Bone marrow aspirate smear:
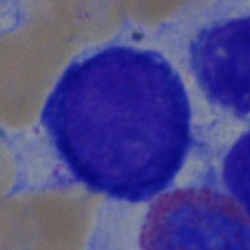
This is a proerythroblast.